Bone marrow aspirate smear · image size 250×250.
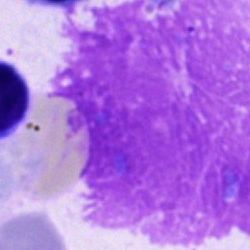
{"cell_type": "artefact"}